Bone marrow aspirate smear:
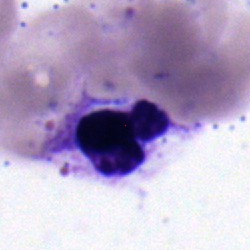Cell at the center identified as a segmented neutrophil.